250 by 250 pixels; May-Grünwald-Giemsa/Pappenheim stain; bone marrow smear.
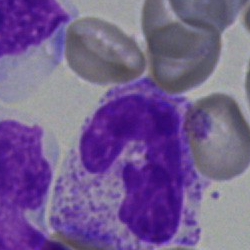

The cell shown is a band-form neutrophil.